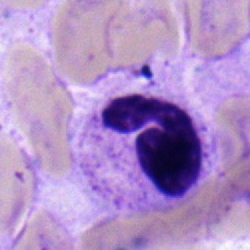
Specimen: bone marrow aspirate smear.
Morphological class: neutrophil (segmented).
Lineage: myeloid.